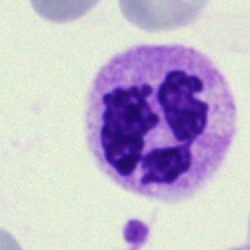
Cell = polymorphonuclear neutrophil.